Bone marrow smear; cropped around one cell: 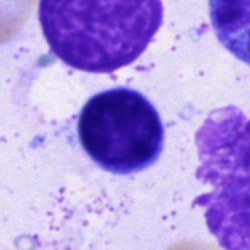 Showing a lymphocyte.